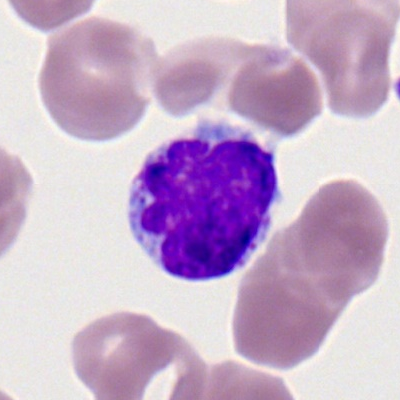Morphological class = lymphocyte.